Pappenheim-stained. Bone marrow aspirate smear:
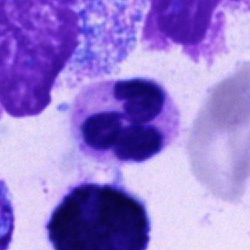The cell shown is a neutrophil (segmented).